Brightfield microscopy, 40× oil immersion; May-Grünwald-Giemsa stain; bone marrow aspirate smear — 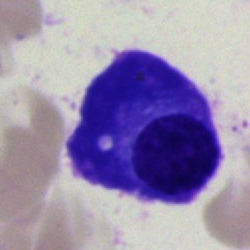Q: What type of cell is this?
A: Plasmacyte.